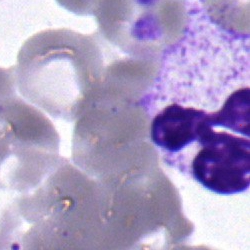
Morphological class: segmented neutrophil.